Peripheral blood smear — 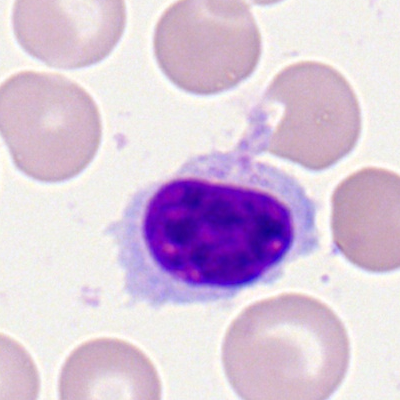Q: Which cell type is shown here?
A: This is a lymphocyte.